Bone marrow smear
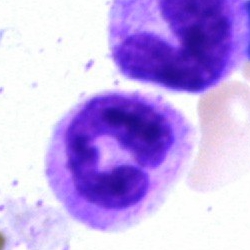

Cell = neutrophil (segmented).